40× objective, oil immersion. Bone marrow aspirate smear:
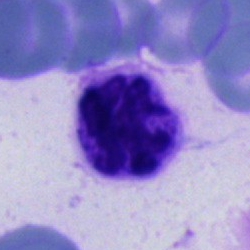Cell type: segmented neutrophil.